Peripheral blood film. Romanowsky-stained: 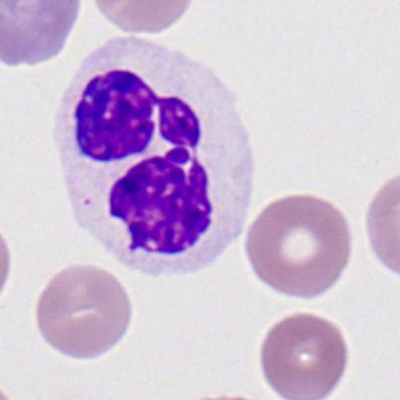
Segmented neutrophil.